Pappenheim-stained. Bone marrow aspirate smear. 250×250 px — 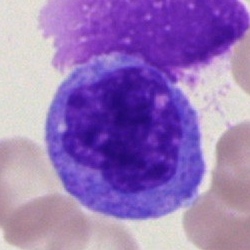
Cell = monocyte.